Image size 250×250. Bone marrow aspirate smear — 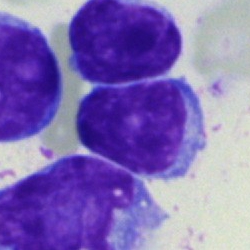 Cell type: lymphocyte.